Romanowsky-stained. Peripheral blood smear. M8 digital microscope (Precipoint), 100× oil immersion:
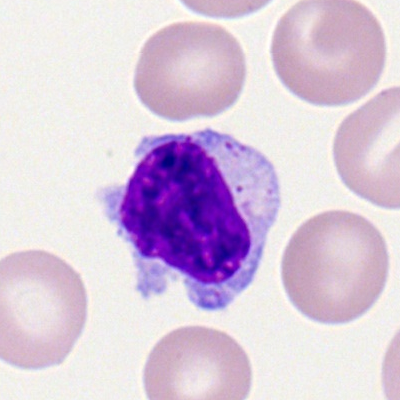

Classification: lymphocyte.